May-Grünwald-Giemsa stain · bone marrow aspirate smear:
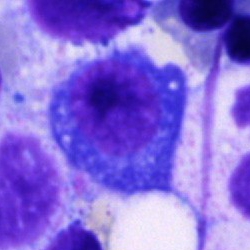
Morphology → plasma cell.